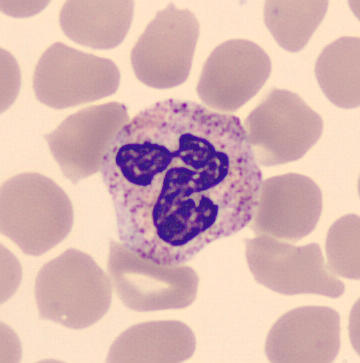
The cell is polymorphonuclear neutrophil.